Bone marrow smear. May-Grünwald-Giemsa stain.
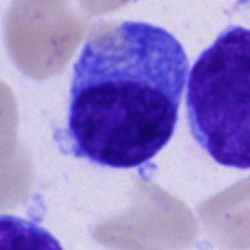

Classification = plasma cell.